Bone marrow smear. Cell of interest centered in the field: 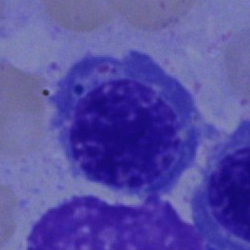Impression — nucleated red blood cell.